Bone marrow aspirate smear · cell of interest centered in the field · 40× objective, oil immersion.
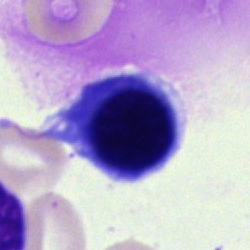Showing a nucleated red blood cell.